Bone marrow smear.
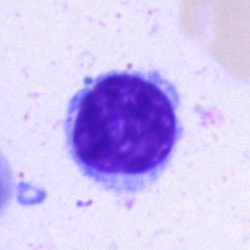

Lymphocyte.